Bone marrow aspirate smear · single-cell crop — 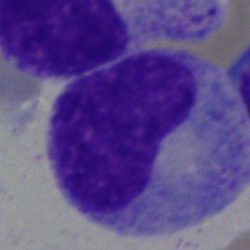
Specimen: bone marrow smear.
Classification: metamyelocyte.